400×400 px. Peripheral blood film. Romanowsky-stained:
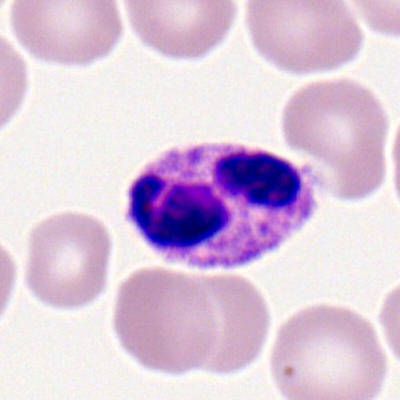{"cell_type": "segmented neutrophil", "lineage": "myeloid"}